250×250 · bone marrow smear
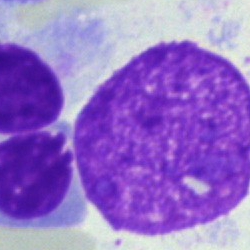 The cell type is artefact.